Brightfield, 40× oil-immersion objective · bone marrow aspirate smear
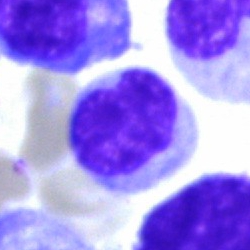
The cell is lymphocyte.